Bone marrow smear.
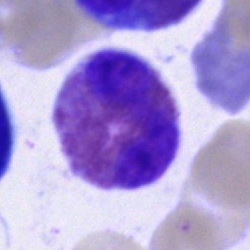
Q: What is the morphological classification of this cell?
A: This is an eosinophil.